Brightfield microscopy, 40× oil immersion · bone marrow smear: 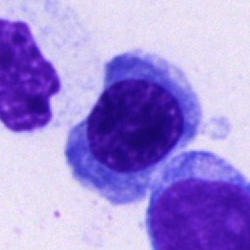Q: Identify the cell.
A: Nucleated red cell.